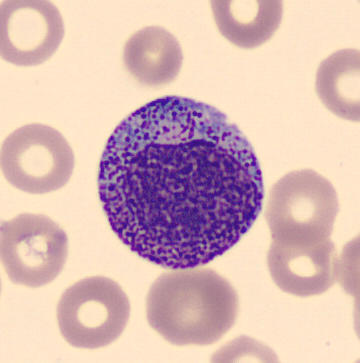

Preparation: Peripheral blood smear.

Cell at the center identified as a promyelocyte.